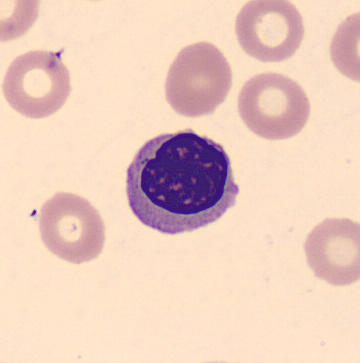Morphological class: nucleated red blood cell. Acquisition: Peripheral blood film.